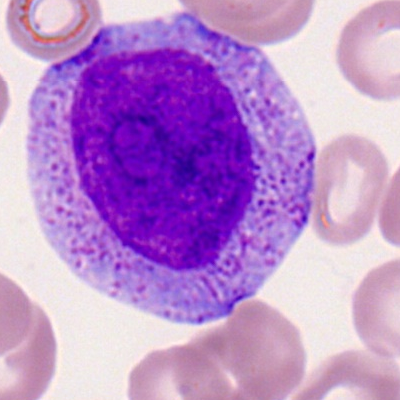 Single-cell crop from a peripheral blood smear: progranulocyte.